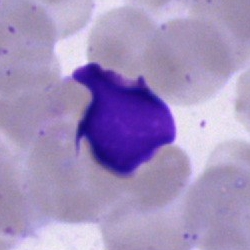
Showing an artifact.